Bone marrow smear: 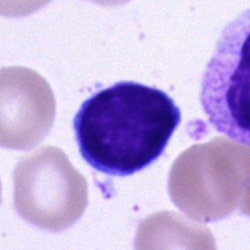

Showing a lymphocyte.